Cropped around one cell; bone marrow aspirate smear; brightfield, 40× oil-immersion objective — 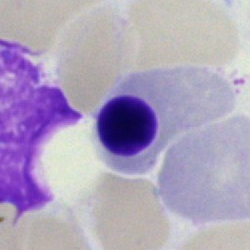

Cell type: nucleated red cell.